Bone marrow aspirate smear: 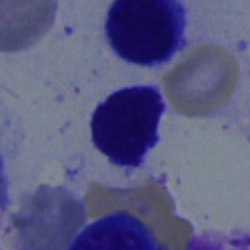 Morphology — lymphocyte.